Image size 250×250 · bone marrow smear — 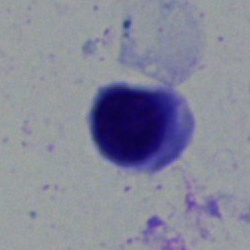 Cell type: nucleated red cell.